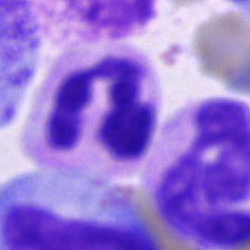Classification — polymorphonuclear neutrophil.